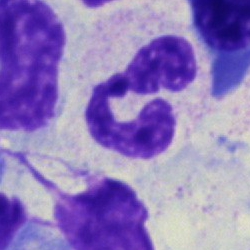
Single-cell crop from a bone marrow smear: segmented neutrophil.